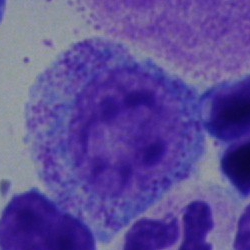

Cell type — promyelocyte.